MGG-stained · bone marrow smear.
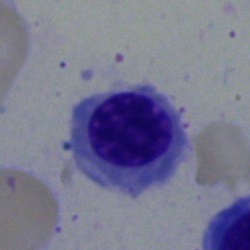

Cell type = nucleated red cell.